Cell of interest centered in the field. Bone marrow smear — 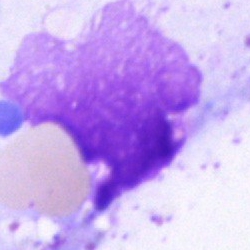Q: What is shown here?
A: This is an artefact.